Bone marrow aspirate smear · brightfield, 40× oil-immersion objective: 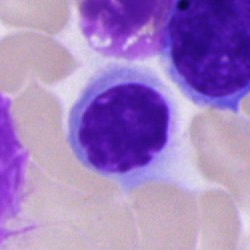

Morphological class = erythroblast.